Bone marrow aspirate smear · cell of interest centered in the field — 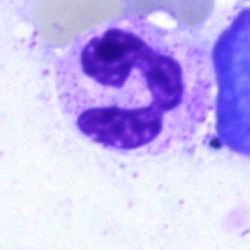 A segmented neutrophil.